Bone marrow smear. May-Grünwald-Giemsa stain — 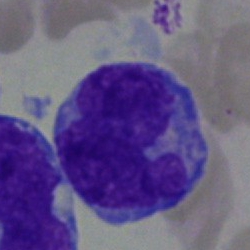Monocyte.